Bone marrow smear. 250 by 250 pixels:
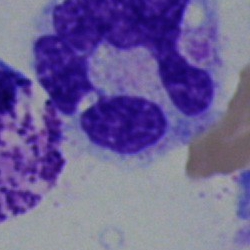Q: Identify the cell.
A: Segmented neutrophil.